Bone marrow aspirate smear: 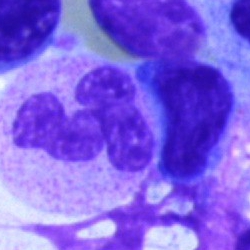

Morphology consistent with a neutrophil (segmented).